40× oil immersion; cell of interest centered in the field; bone marrow aspirate smear:
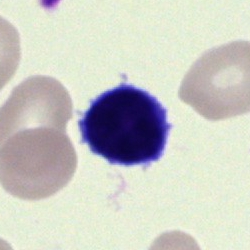 Lymphocyte.